May-Grünwald-Giemsa/Pappenheim stain; 40× objective, oil immersion; bone marrow aspirate smear:
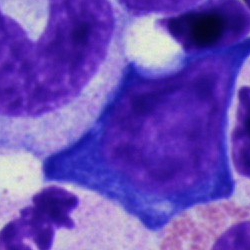 Specimen: bone marrow aspirate smear.
Morphological class: nucleated red blood cell.
Lineage: erythroid.